Peripheral blood smear · field centered on one cell
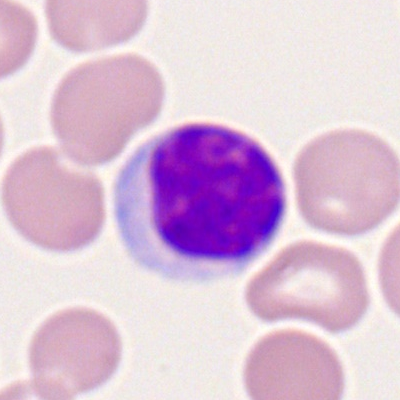

Morphological class: typical lymphocyte.